Peripheral blood film
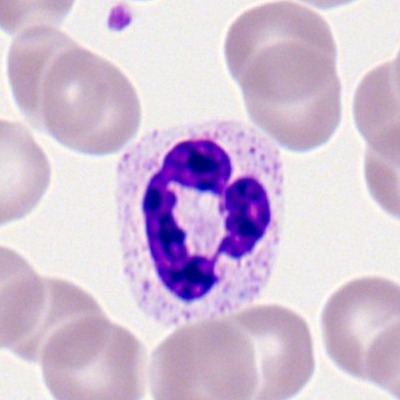
Cell at the center identified as a segmented neutrophil.